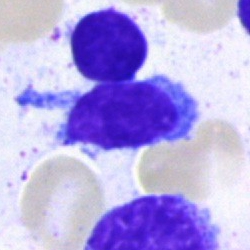
Single-cell crop from a bone marrow smear: lymphocyte.